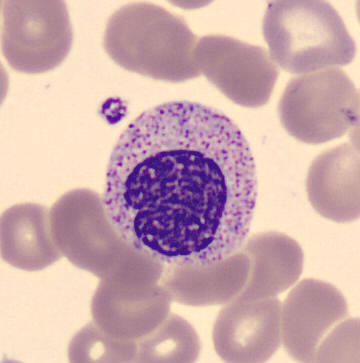

Image: Peripheral blood smear. Morphological class: myelocyte.